Bone marrow aspirate smear: 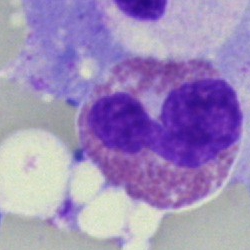 Q: What type of cell is this?
A: An eosinophil.